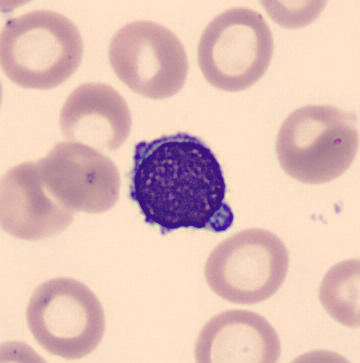
The cell type is lymphocyte. Peripheral blood film.